Bone marrow smear
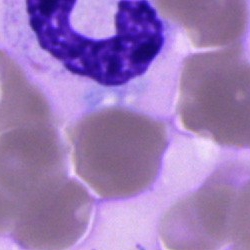Morphological class = neutrophil (segmented).